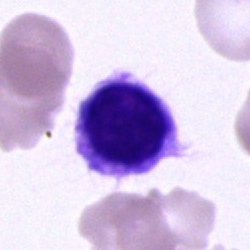
Cell at the center identified as a lymphocyte.